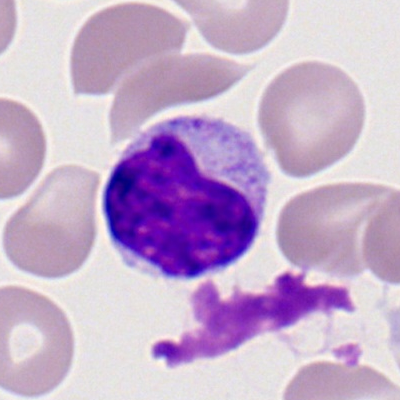Impression — typical lymphocyte.